Bone marrow aspirate smear.
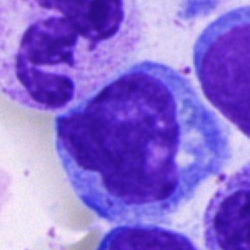 The classification is monocyte.